Cell of interest centered in the field; brightfield, 40× oil-immersion objective; bone marrow smear.
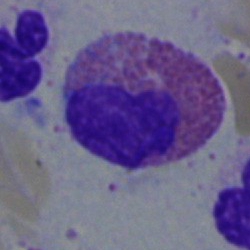
Specimen: bone marrow aspirate smear.
Classification: eosinophil.